Bone marrow smear. 250 by 250 pixels. Cropped around one cell
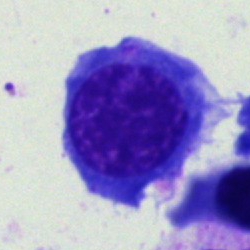
Cell at the center identified as a normoblast.